Bone marrow smear — 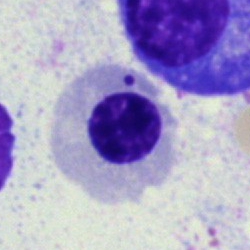{"cell_type": "nucleated red blood cell", "lineage": "erythroid"}